Image size 250×250. Brightfield, 40× oil-immersion objective. Bone marrow aspirate smear
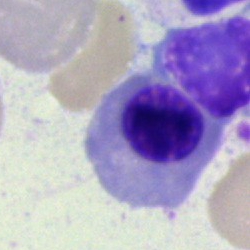Morphology consistent with a nucleated red blood cell.